Brightfield, 40× oil-immersion objective; bone marrow aspirate smear — 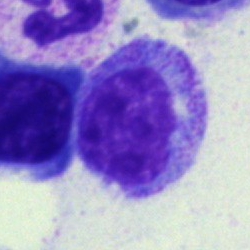 Morphology consistent with a myelocyte.